Peripheral blood smear — 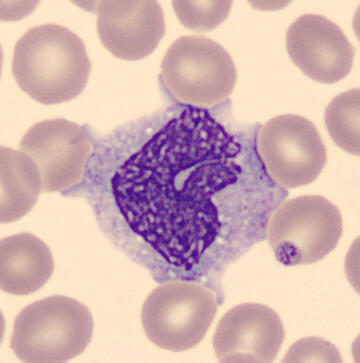
Morphology — monocyte.